Bone marrow aspirate smear · May-Grünwald-Giemsa/Pappenheim stain · brightfield microscopy, 40× oil immersion
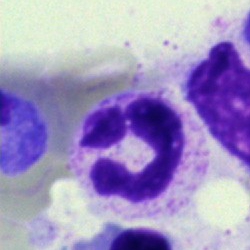
Cell type — segmented neutrophil.